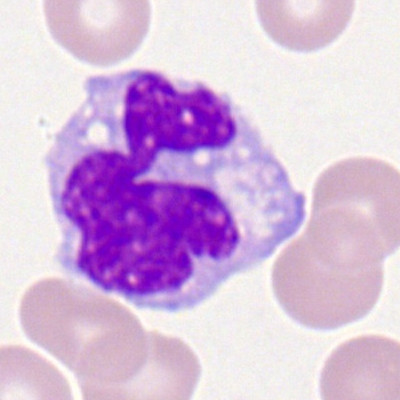

The cell type is monocyte.